Peripheral blood smear · Romanowsky-stained: 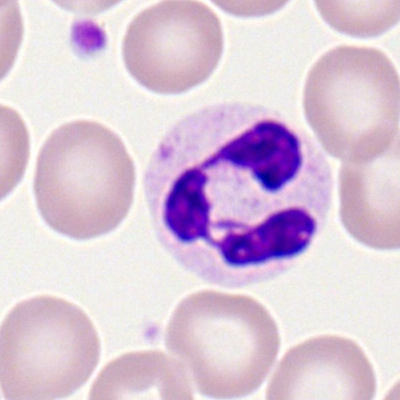 Showing a neutrophil (segmented).